Bone marrow aspirate smear
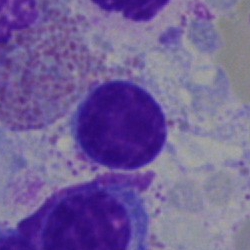
Morphological class = lymphocyte.